Bone marrow smear — 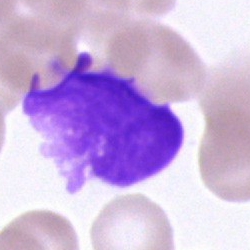
An unidentifiable cell.